Bone marrow aspirate smear — 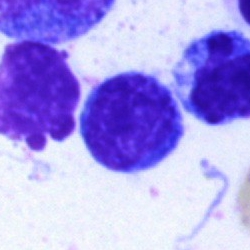 Morphological class — lymphocyte.